Single-cell crop · May-Grünwald-Giemsa stain · bone marrow smear:
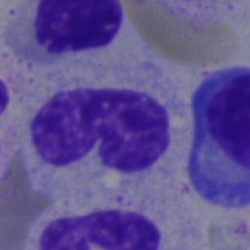

The cell shown is a band neutrophil.